Bone marrow smear: 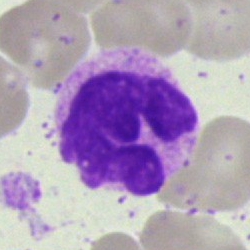

Morphology — polymorphonuclear neutrophil.